Image size 250×250 · single-cell crop · bone marrow aspirate smear:
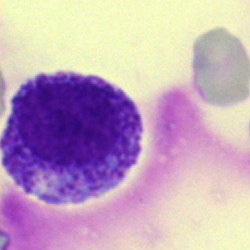The morphological class is myelocyte.